Bone marrow aspirate smear; cropped around one cell
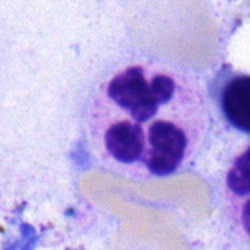

Classification: polymorphonuclear neutrophil.